Bone marrow smear: 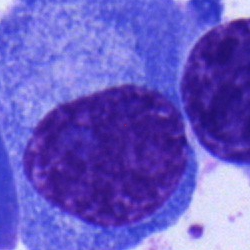Morphology — plasma cell.